Peripheral blood film; field centered on one cell; Romanowsky stain.
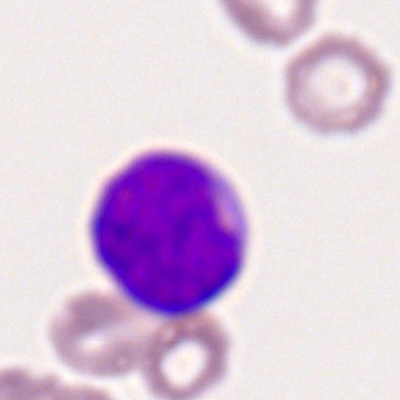
Myeloblast.